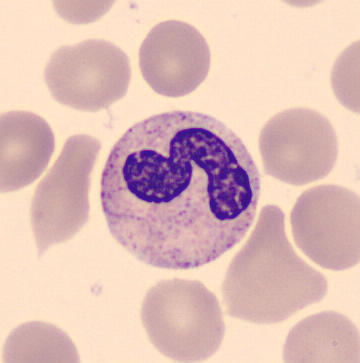The cell shown is a neutrophil (band).